250 by 250 pixels · bone marrow aspirate smear · May-Grünwald-Giemsa/Pappenheim stain: 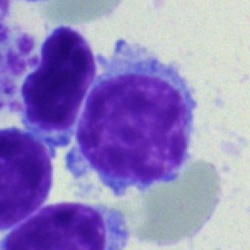

Showing a lymphocyte.